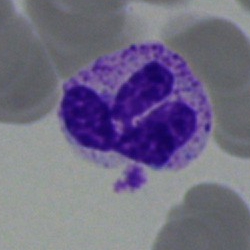

Q: Which cell type is shown here?
A: This is a segmented neutrophil.